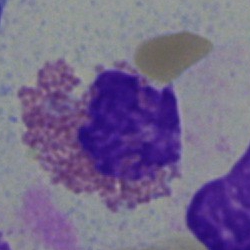Impression — eosinophil.